Bone marrow aspirate smear.
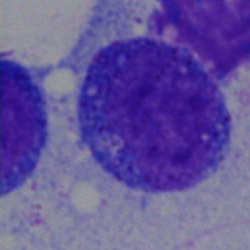 The cell shown is a promyelocyte.